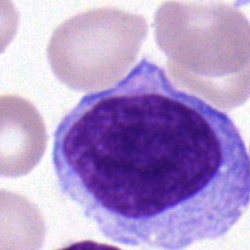

Morphology consistent with a lymphocyte.